M8 digital microscope (Precipoint), 100× oil immersion; Romanowsky stain; peripheral blood smear:
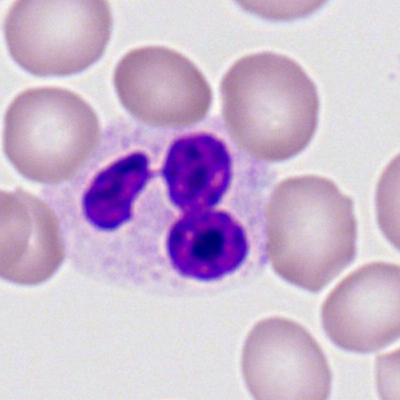

Specimen: peripheral blood smear.
Cell type: neutrophil (segmented).
Lineage: myeloid.